Bone marrow aspirate smear — 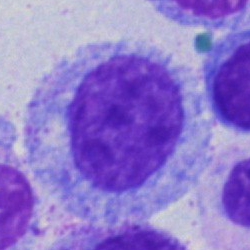 {"cell_type": "progranulocyte", "lineage": "myeloid"}